250×250 px; bone marrow smear: 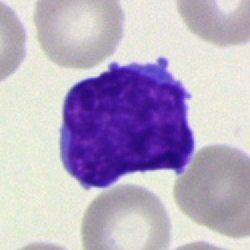Cell — blast cell.